Peripheral blood smear:
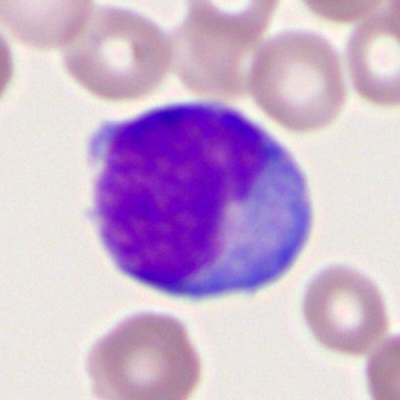

Myeloid blast.